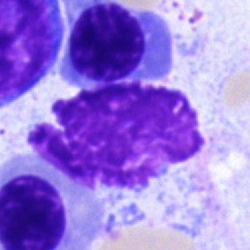Cell at the center identified as an artefact.